Bone marrow smear:
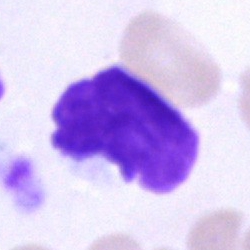
Showing an artifact.